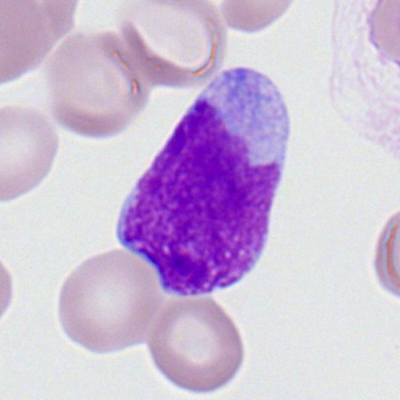

A myeloid blast.